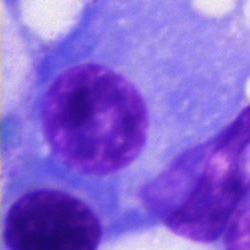 Morphological class: plasmacyte.